Bone marrow smear
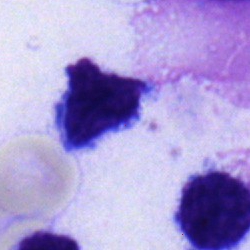

The morphological class is lymphocyte.